Bone marrow smear:
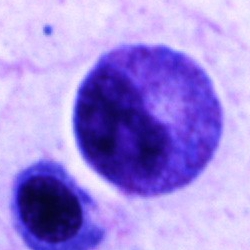
Morphology → progranulocyte.